Bone marrow aspirate smear
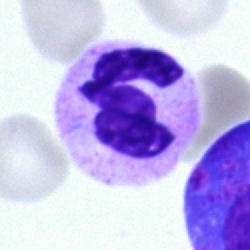This is a polymorphonuclear neutrophil.